Bone marrow aspirate smear.
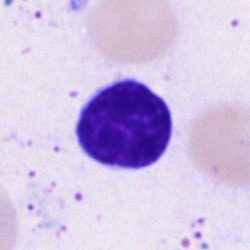Cell type: lymphocyte.